Bone marrow smear — 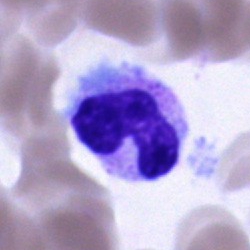

Specimen: bone marrow smear.
Cell: band-form neutrophil.
Lineage: myeloid.